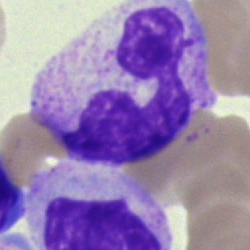
Q: What type of cell is this?
A: This is a segmented neutrophil.